Bone marrow aspirate smear
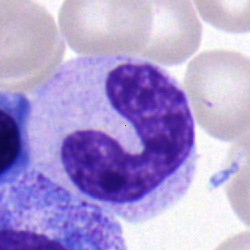
A stab cell.